Bone marrow aspirate smear:
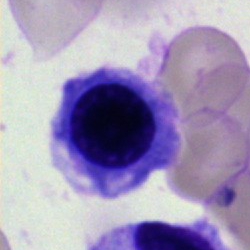Q: Which cell type is shown here?
A: An erythroblast.